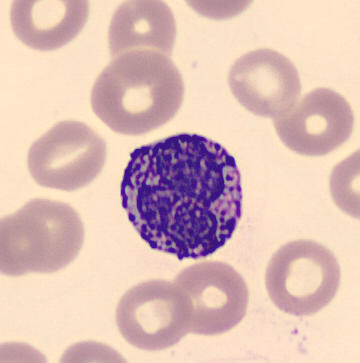
Morphology → basophil.
Preparation: Peripheral blood smear.